Brightfield microscopy, 40× oil immersion. Bone marrow smear
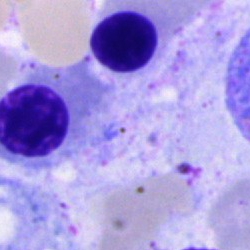

Cell at the center identified as a normoblast.